Bone marrow smear: 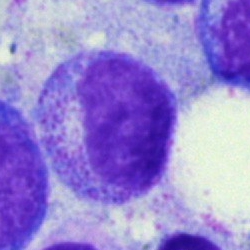 Specimen: bone marrow aspirate smear.
Cell: myelocyte.